Cropped around one cell. Bone marrow aspirate smear. MGG-stained
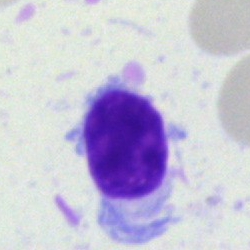Cell type: lymphocyte.